Bone marrow aspirate smear: 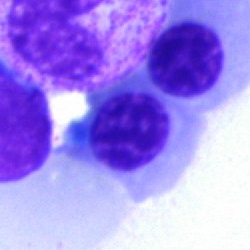

This is a nucleated red blood cell.